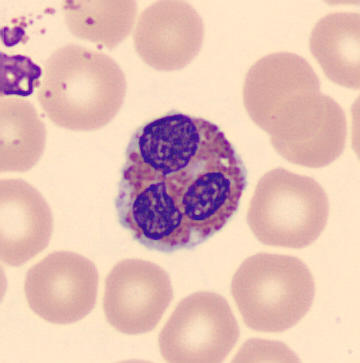
Specimen: peripheral blood smear.
Cell: eosinophilic granulocyte.